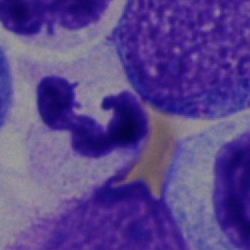
Morphological class — segmented neutrophil.